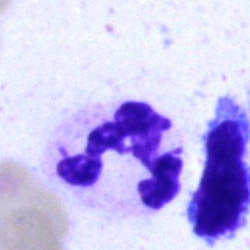 A neutrophil (segmented).